Single-cell crop. Bone marrow smear. Brightfield, 40× oil-immersion objective.
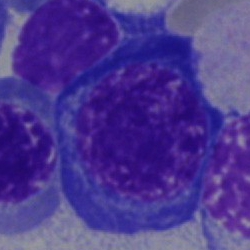

The morphological class is normoblast.